Bone marrow smear:
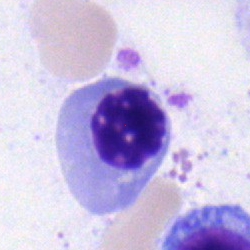 Morphology — erythroblast.